May-Grünwald-Giemsa stain; bone marrow aspirate smear
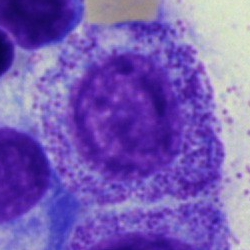The cell is progranulocyte.